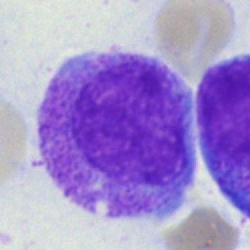
The cell type is promyelocyte.